Bone marrow aspirate smear.
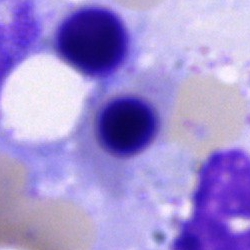

A normoblast.